Bone marrow aspirate smear: 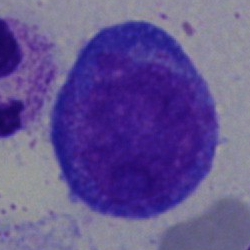A pronormoblast.